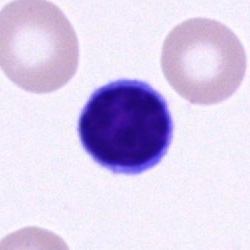

Q: Identify the cell.
A: It is a lymphocyte.